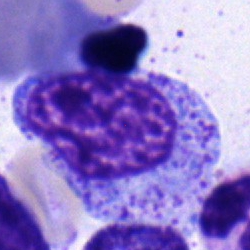

Specimen: bone marrow smear.
Classification: myelocyte.